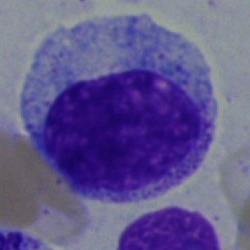Q: What cell is this?
A: Myelocyte.